Bone marrow aspirate smear:
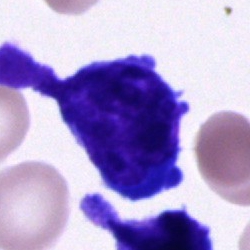 Morphology consistent with an unidentifiable cell.